MGG-stained. Bone marrow aspirate smear. Image size 250×250
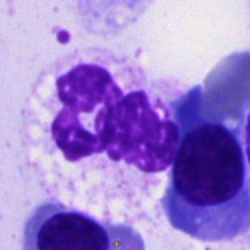
Cell at the center identified as a segmented neutrophil.